Bone marrow smear:
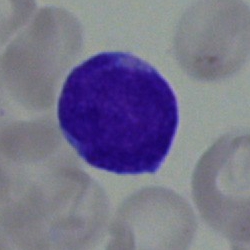 Morphology → blast.